Bone marrow aspirate smear: 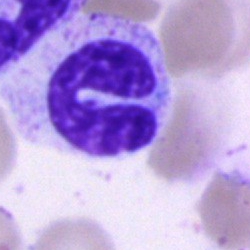Showing a stab cell.